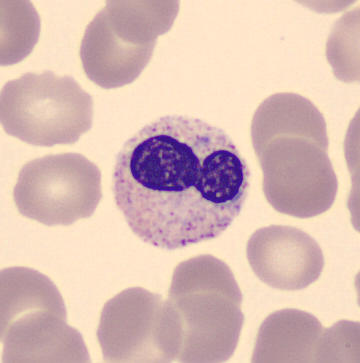
Peripheral blood smear; image size 360×363; cropped around one cell. Cell type = band neutrophil.